Bone marrow aspirate smear:
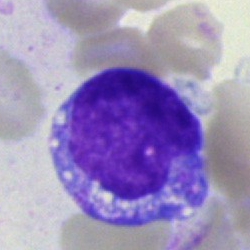 Q: Identify the cell.
A: A blast cell.